Field centered on one cell · bone marrow aspirate smear.
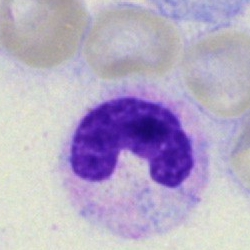 Q: What is shown here?
A: A band-form neutrophil.